Bone marrow aspirate smear:
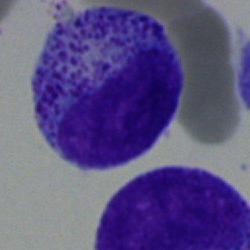
Q: What cell is this?
A: This is a promyelocyte.